Bone marrow aspirate smear:
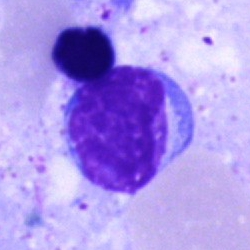Q: Which cell type is shown here?
A: Lymphocyte.